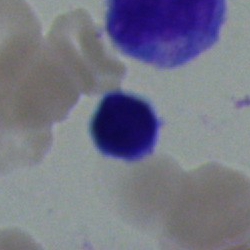Cell type — lymphocyte.